Single-cell crop. Bone marrow smear:
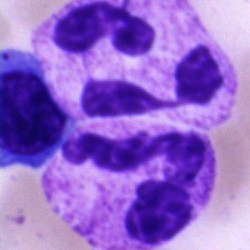The morphological class is polymorphonuclear neutrophil.